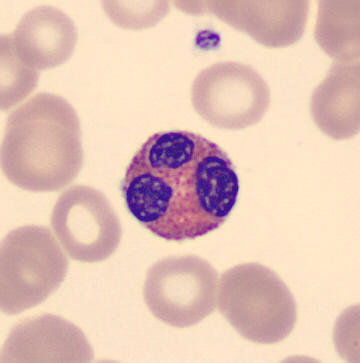Cell = eosinophil.

Acquisition: Peripheral blood smear; cropped around one cell.